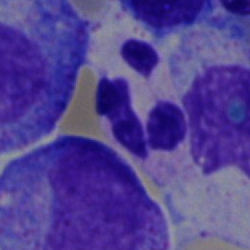Q: Which cell type is shown here?
A: Segmented neutrophil.